Bone marrow aspirate smear:
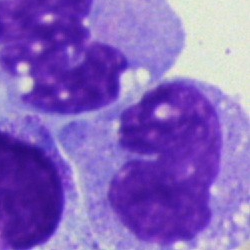 Morphology consistent with a monocyte.